40× oil immersion; 250 by 250 pixels; bone marrow aspirate smear — 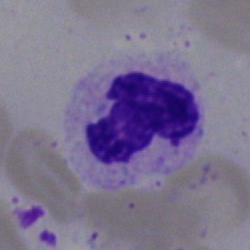 {"cell_type": "segmented neutrophil"}